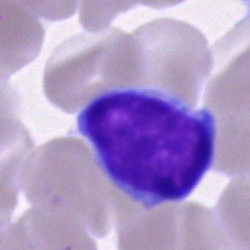Cell = lymphocyte.